Bone marrow aspirate smear:
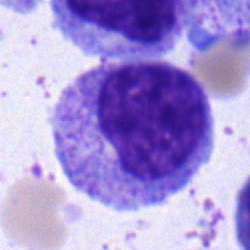Q: What type of cell is this?
A: A myelocyte.